Bone marrow smear; brightfield microscopy, 40× oil immersion — 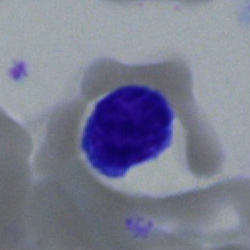 {"cell_type": "lymphocyte", "lineage": "lymphoid"}